360×363 px · peripheral blood film · CellaVision DM96:
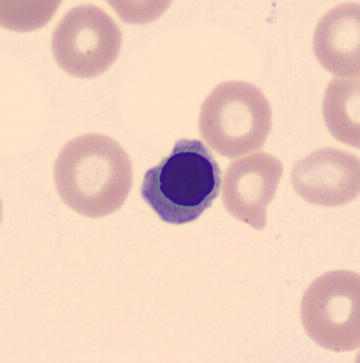

Q: What cell is this?
A: An erythroblast.